Bone marrow aspirate smear — 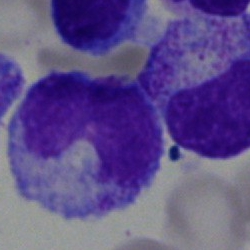
Morphology consistent with a stab cell.